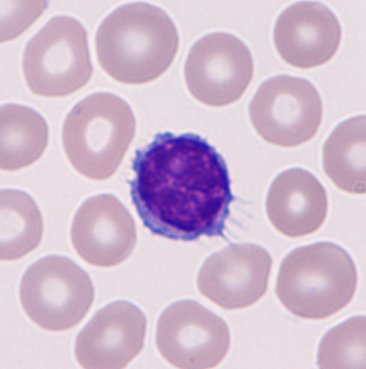
Morphology — lymphocyte.